Bone marrow smear:
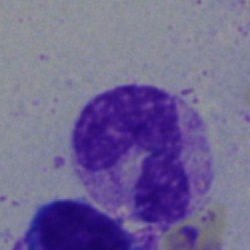Cell = stab cell.